Bone marrow smear. 40× objective, oil immersion. Cropped around one cell — 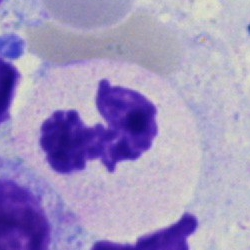Classification: polymorphonuclear neutrophil.